Bone marrow aspirate smear · 250×250
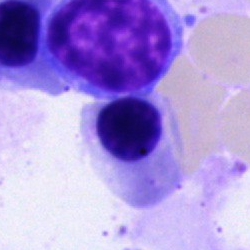
A lymphocyte.